Field centered on one cell. Bone marrow smear. 40× oil immersion: 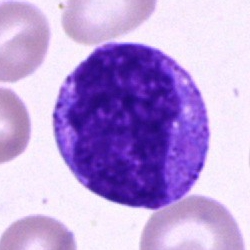The classification is unidentifiable cell.